Bone marrow smear; 250×250 px; MGG-stained.
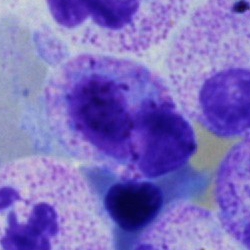
{"cell_type": "monocyte", "lineage": "myeloid"}